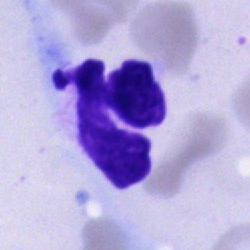 Showing an artefact.